Bone marrow smear: 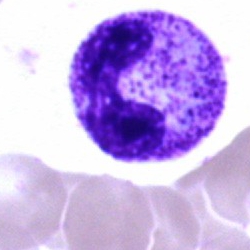 Specimen: bone marrow smear.
Cell: band neutrophil.